Bone marrow smear
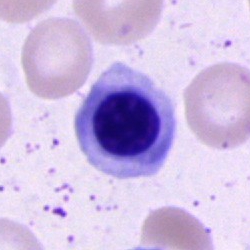 This is a normoblast.